Bone marrow aspirate smear — 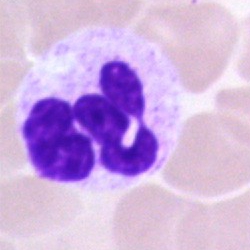Cell = polymorphonuclear neutrophil.